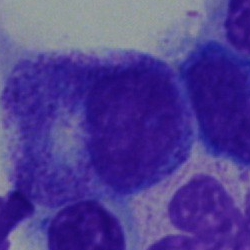 Q: What cell is this?
A: It is a promyelocyte.